Cell of interest centered in the field; bone marrow aspirate smear.
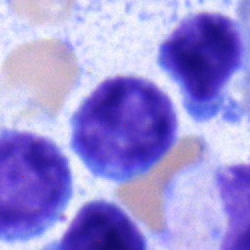Cell at the center identified as a lymphocyte.